Peripheral blood film.
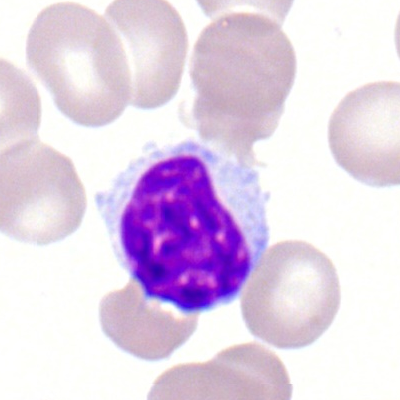Typical lymphocyte.